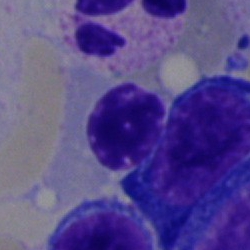 Specimen: bone marrow smear.
Classification: nucleated red cell.